250 by 250 pixels · bone marrow aspirate smear — 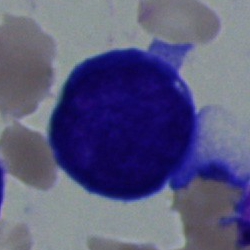

A blast.